Bone marrow aspirate smear
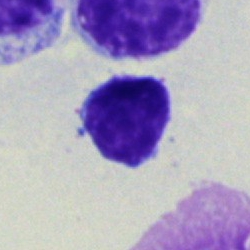
Specimen: bone marrow aspirate smear.
Cell: lymphocyte.